Romanowsky-stained; peripheral blood smear; 100× objective, oil immersion: 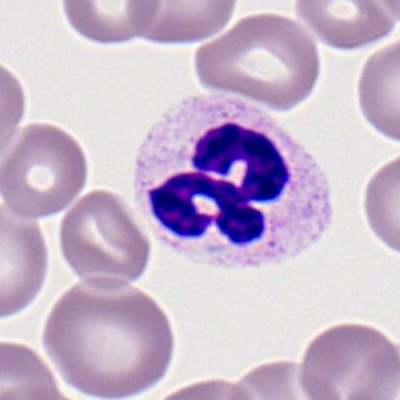

Morphology consistent with a segmented neutrophil.